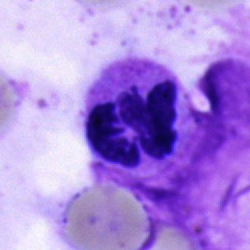
Morphological class: polymorphonuclear neutrophil.